Peripheral blood smear:
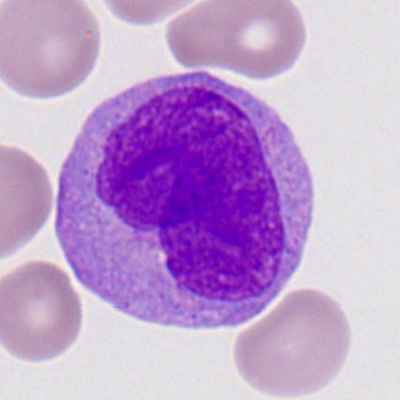

Q: What type of cell is this?
A: This is a myeloblast.